Bone marrow aspirate smear.
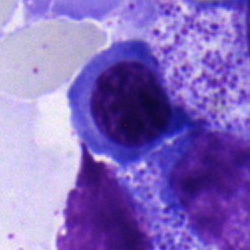 Cell = nucleated red blood cell.